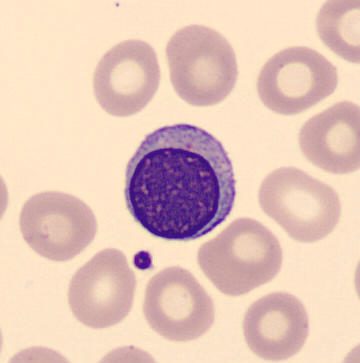 Peripheral blood smear showing a lymphocyte.